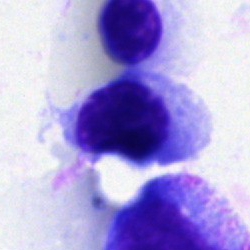 Morphology consistent with a nucleated red blood cell.